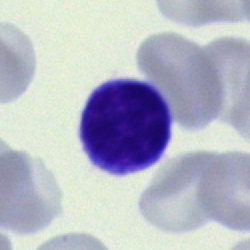{"cell_type": "lymphocyte", "lineage": "lymphoid"}